250×250. Bone marrow smear. May-Grünwald-Giemsa stain.
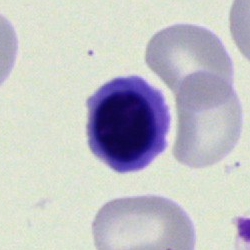
Morphological class = nucleated red blood cell.